40× oil immersion · May-Grünwald-Giemsa/Pappenheim stain · bone marrow aspirate smear — 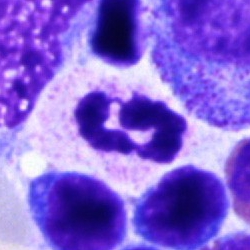Morphology → segmented neutrophil.